40× oil immersion. Bone marrow smear. MGG-stained — 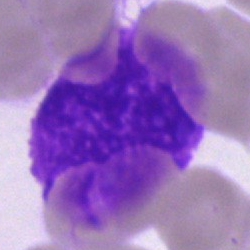
{"cell_type": "artifact"}